Bone marrow smear
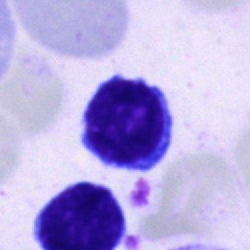 Q: Identify the cell.
A: It is a lymphocyte.